Bone marrow aspirate smear:
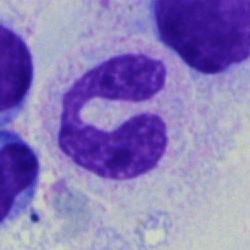Morphology → neutrophil (segmented).